250 by 250 pixels. Bone marrow smear. May-Grünwald-Giemsa/Pappenheim stain
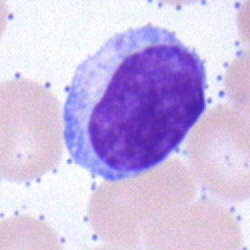

Classification: lymphocyte.